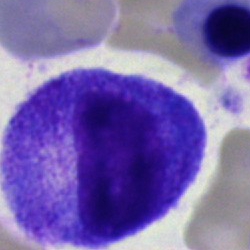 Specimen: bone marrow aspirate smear.
Classification: promyelocyte.